Bone marrow aspirate smear:
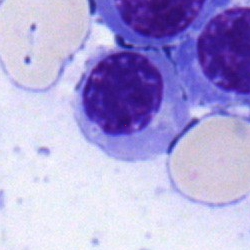 Showing a nucleated red blood cell.